Bone marrow aspirate smear. Pappenheim-stained. 40× oil immersion: 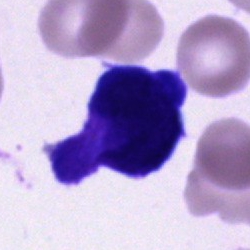

Cell type = unidentifiable cell.